Bone marrow smear — 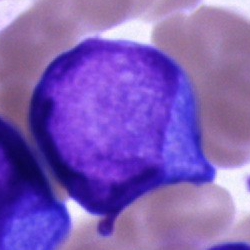

Classification = blast cell.